Bone marrow aspirate smear. Cropped around one cell
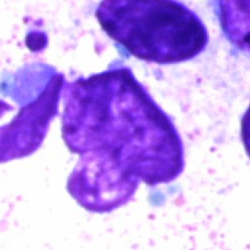

{"cell_type": "artefact"}